Bone marrow aspirate smear; May-Grünwald-Giemsa/Pappenheim stain:
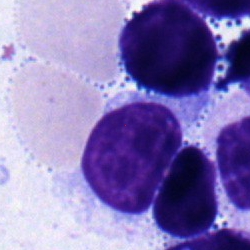

Specimen: bone marrow aspirate smear.
Cell type: lymphocyte.
Lineage: lymphoid.